Bone marrow smear:
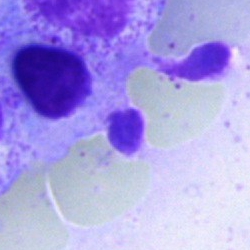
Classification = artefact.